Peripheral blood smear; 400×400; 100× oil immersion — 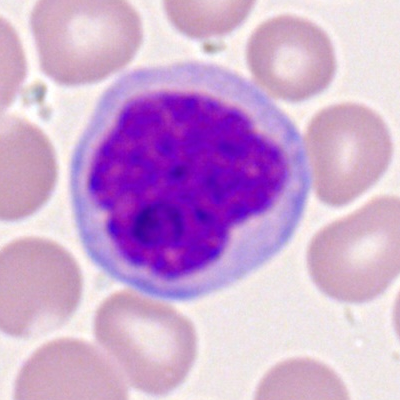

Impression → monocyte.